Bone marrow aspirate smear. Image size 250×250:
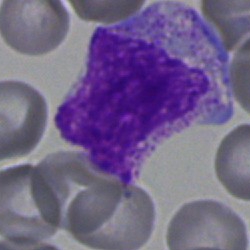Impression → myelocyte.